Brightfield microscopy, 40× oil immersion. Bone marrow smear:
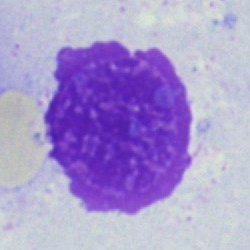Cell type = artifact.